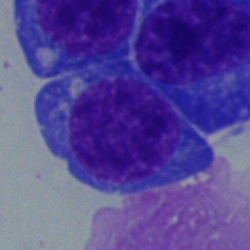
{"cell_type": "nucleated red blood cell"}